Image size 250×250; 40× objective, oil immersion; bone marrow smear:
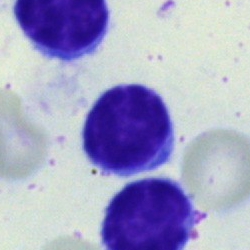 Specimen: bone marrow smear.
Classification: lymphocyte.
Lineage: lymphoid.